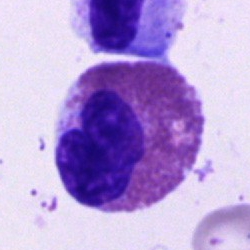An eosinophil.